Bone marrow smear:
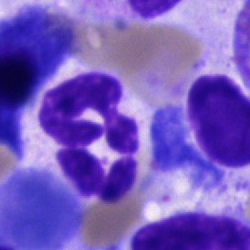 Cell at the center identified as a segmented neutrophil.